Bone marrow aspirate smear:
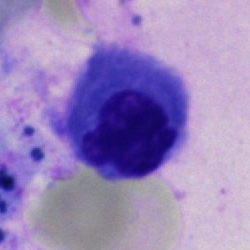 This is an erythroblast.